Bone marrow smear; cell of interest centered in the field
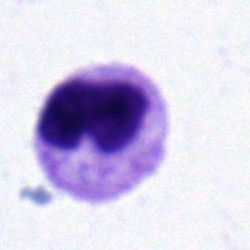
A metamyelocyte.